Bone marrow aspirate smear. May-Grünwald-Giemsa stain:
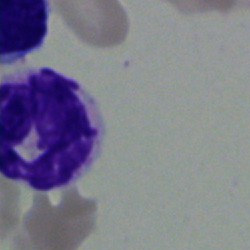 Specimen: bone marrow smear.
Classification: neutrophil (segmented).
Lineage: myeloid.